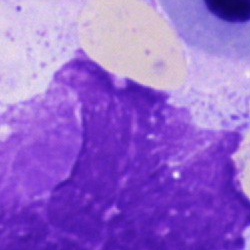Bone marrow smear showing an artefact.